Peripheral blood smear — 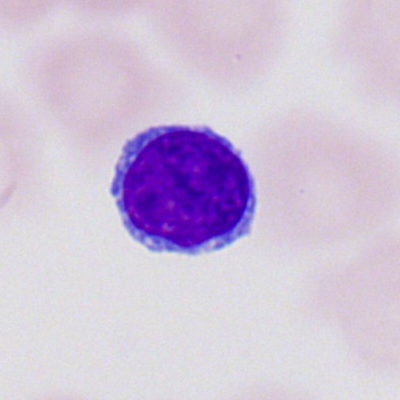 Impression → lymphocyte.